Bone marrow smear.
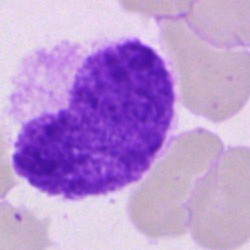Q: What is shown here?
A: Artefact.